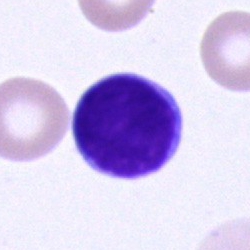 Q: What type of cell is this?
A: A lymphocyte.